Bone marrow smear — 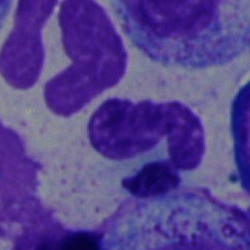 Showing a segmented neutrophil.